Bone marrow smear; single-cell crop.
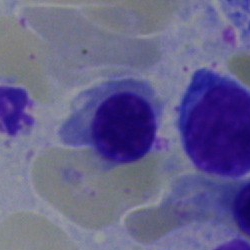

Q: Identify the cell.
A: This is a nucleated red blood cell.